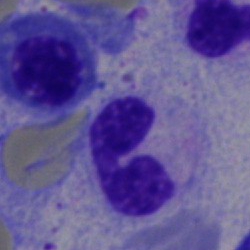

A polymorphonuclear neutrophil on a bone marrow smear.